Field centered on one cell · bone marrow aspirate smear
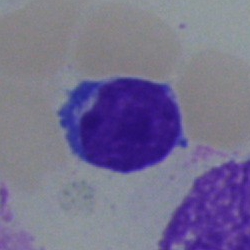

Morphology consistent with a lymphocyte.